Cell of interest centered in the field; bone marrow aspirate smear — 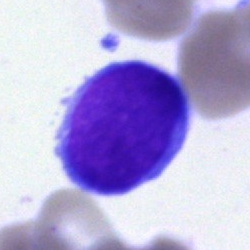 Blast cell.